Bone marrow smear — 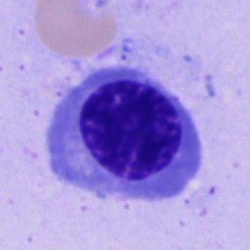 Nucleated red cell.